Bone marrow aspirate smear:
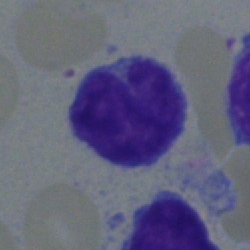Specimen: bone marrow aspirate smear.
Cell: lymphocyte.